Peripheral blood film.
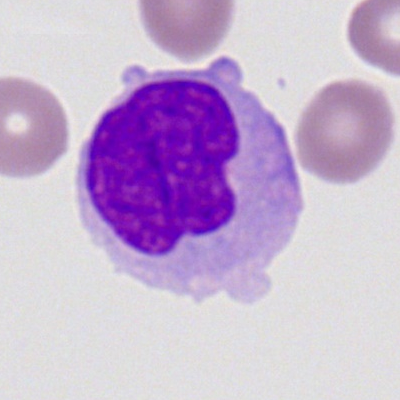Q: Which cell type is shown here?
A: This is a monocyte.